May-Grünwald-Giemsa stain. Bone marrow smear. 40× objective, oil immersion — 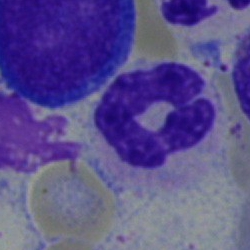Q: What is shown here?
A: It is a neutrophil (band).